Bone marrow aspirate smear
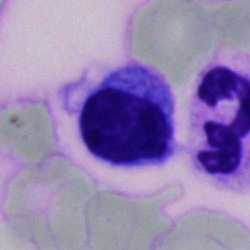
Classification — lymphocyte.